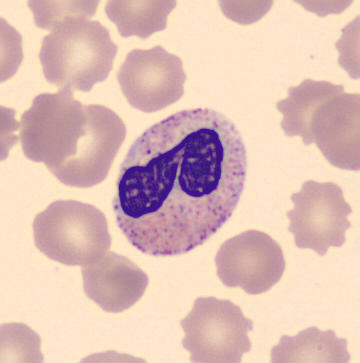
Cell type = neutrophil (segmented).